Bone marrow smear.
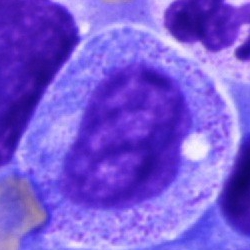
Cell: promyelocyte.